Bone marrow aspirate smear: 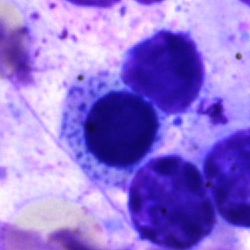
Impression → unidentifiable cell.